Bone marrow aspirate smear.
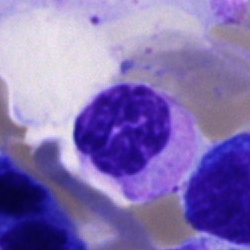Q: Which cell type is shown here?
A: This is a polymorphonuclear neutrophil.